Bone marrow aspirate smear · May-Grünwald-Giemsa/Pappenheim stain · cell of interest centered in the field: 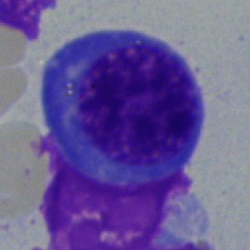
Cell: nucleated red cell.